Bone marrow aspirate smear. Pappenheim-stained.
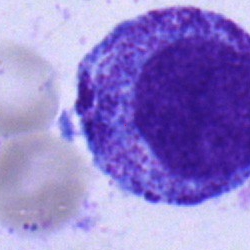
{"cell_type": "myelocyte"}